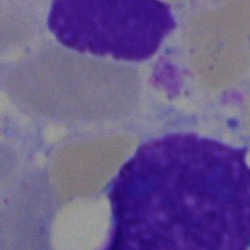 Bone marrow smear showing an artefact.